Bone marrow smear · 250×250 px: 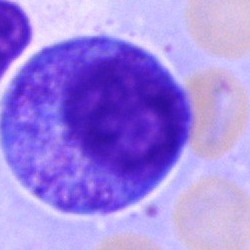

Morphology consistent with a promyelocyte.